Bone marrow aspirate smear: 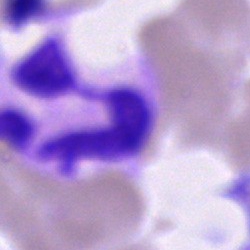

Morphology consistent with a segmented neutrophil.